Peripheral blood smear. Cropped around one cell: 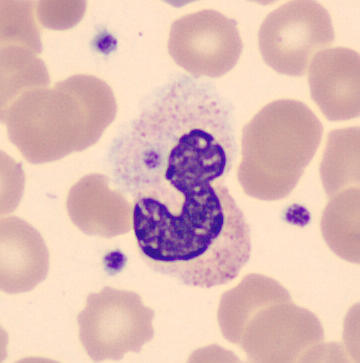

Morphology consistent with a neutrophil (segmented).